Bone marrow aspirate smear. Image size 250×250. Single-cell crop: 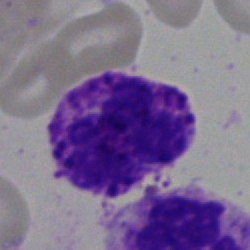

Q: What type of cell is this?
A: Basophil.